40× objective, oil immersion · bone marrow aspirate smear.
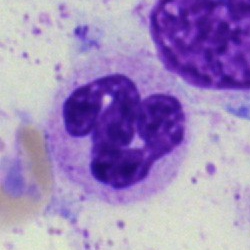

Cell: neutrophil (segmented).